Bone marrow smear: 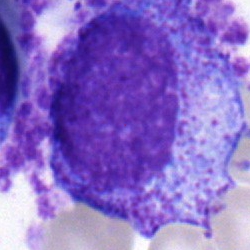Cell type: progranulocyte.